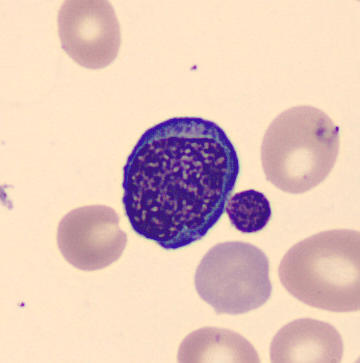 Image: CellaVision DM96. Peripheral blood film.
The morphological class is erythroblast.